Bone marrow smear:
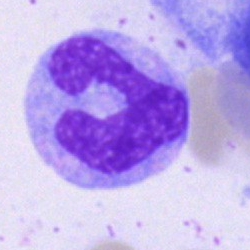 Q: What type of cell is this?
A: Monocyte.